Bone marrow aspirate smear: 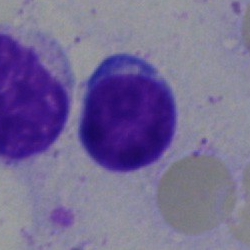Showing a lymphocyte.